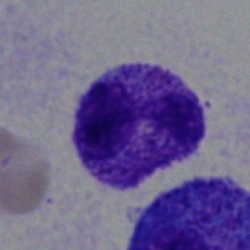
The cell type is neutrophil (segmented).